Brightfield microscopy, 40× oil immersion · bone marrow smear · cropped around one cell.
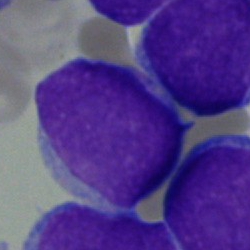Showing a blast cell.